Pappenheim-stained · bone marrow smear:
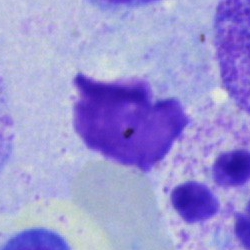

Impression — artifact.